250 by 250 pixels · May-Grünwald-Giemsa stain · bone marrow smear: 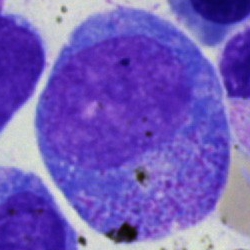
Cell: progranulocyte.